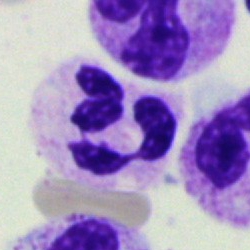Q: Identify the cell.
A: Neutrophil (segmented).